250 by 250 pixels · bone marrow aspirate smear · single-cell crop
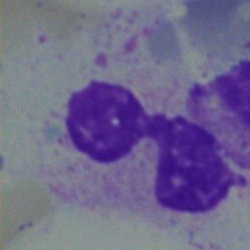 Showing a neutrophil (segmented).